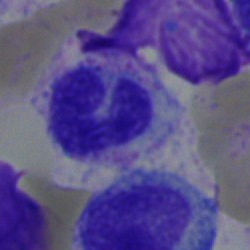
Specimen: bone marrow smear.
Cell type: polymorphonuclear neutrophil.